Bone marrow smear
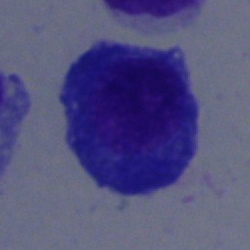 Q: Identify the cell.
A: This is a plasma cell.